Peripheral blood smear.
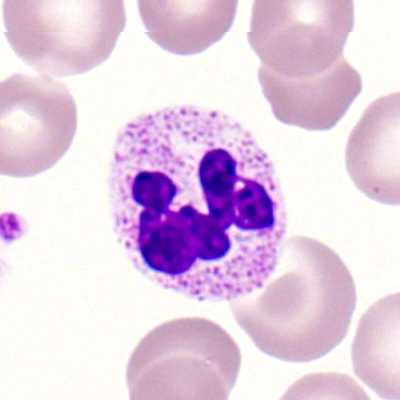 Polymorphonuclear neutrophil.